Bone marrow smear. 250×250.
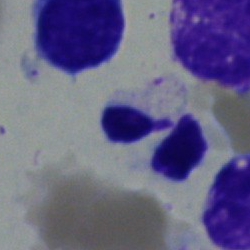Cell type = polymorphonuclear neutrophil.